Bone marrow aspirate smear — 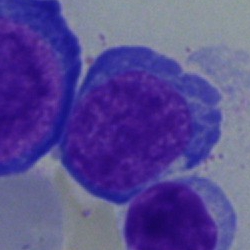 Specimen: bone marrow smear.
Classification: normoblast.
Lineage: erythroid.